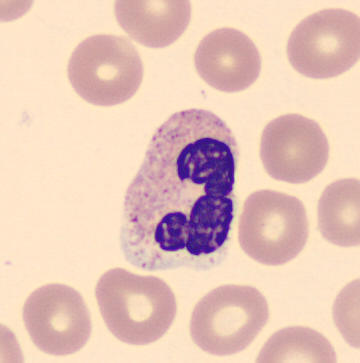

Classification = band-form neutrophil.